Bone marrow aspirate smear:
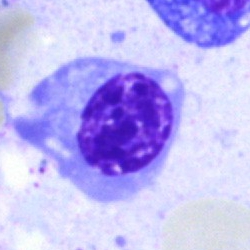Q: What is shown here?
A: This is a nucleated red cell.